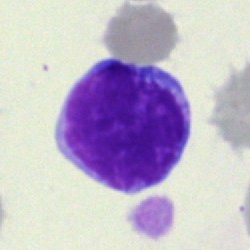 Bone marrow smear showing a lymphocyte.